Bone marrow aspirate smear.
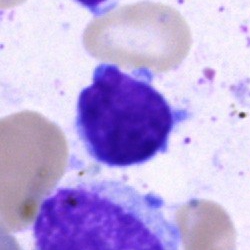

A lymphocyte.